Bone marrow aspirate smear — 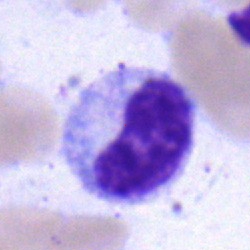

Impression — metamyelocyte.